Bone marrow smear
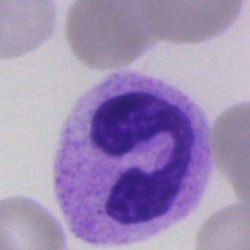 Specimen: bone marrow aspirate smear.
Cell type: neutrophil (segmented).
Lineage: myeloid.